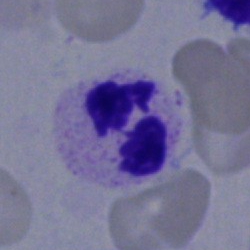Specimen: bone marrow aspirate smear.
Morphological class: segmented neutrophil.
Lineage: myeloid.